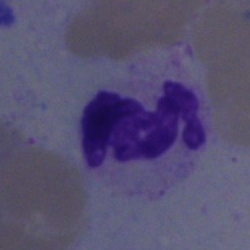

Impression — neutrophil (segmented).